Peripheral blood smear:
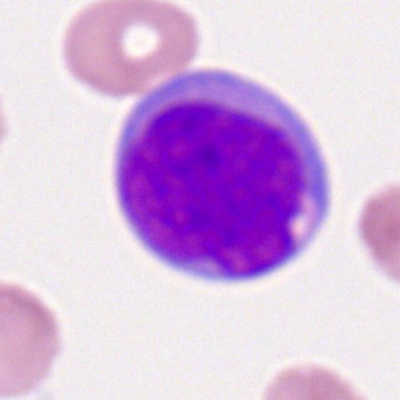

Impression — myeloid blast.